Bone marrow smear — 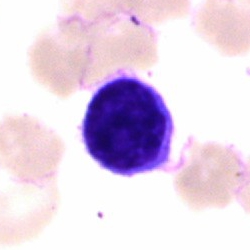 The classification is lymphocyte.